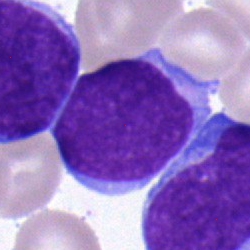Specimen: bone marrow aspirate smear.
Cell type: blast cell.